Peripheral blood film. CellaVision DM96
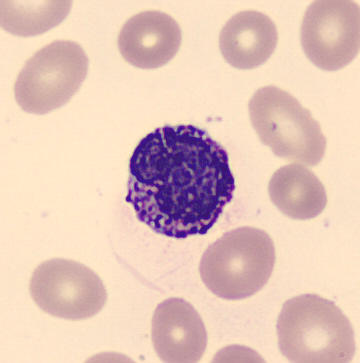Q: What is shown here?
A: It is a basophil.